Bone marrow aspirate smear.
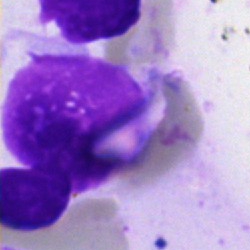 Morphology consistent with an artifact.